Bone marrow smear
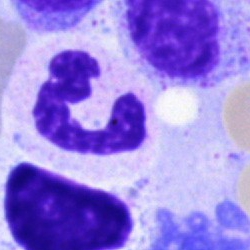Specimen: bone marrow smear.
Cell type: polymorphonuclear neutrophil.
Lineage: myeloid.